Bone marrow aspirate smear:
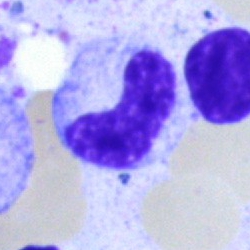{"cell_type": "neutrophil (band)"}